Bone marrow aspirate smear. Cropped around one cell:
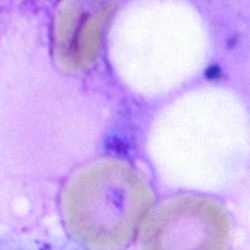Impression → artifact.